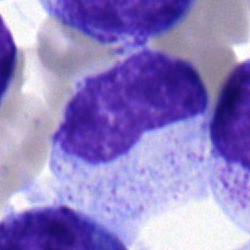Morphology → metamyelocyte.